Bone marrow smear.
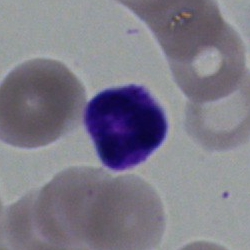Cell — polymorphonuclear neutrophil.